Bone marrow aspirate smear; 250 by 250 pixels: 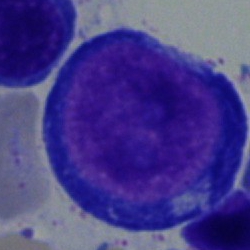 Proerythroblast.